Bone marrow smear:
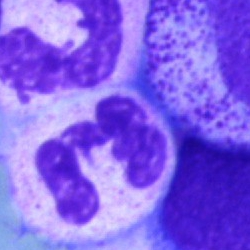
Q: What cell is this?
A: It is a polymorphonuclear neutrophil.